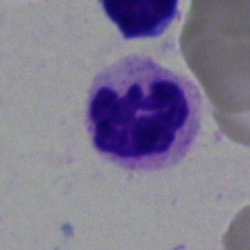 Cell = segmented neutrophil.